250×250; bone marrow smear
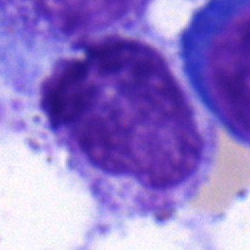 Cell at the center identified as a myelocyte.